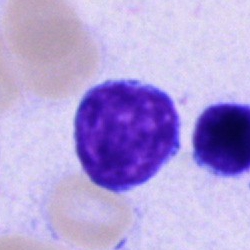
A lymphocyte on a bone marrow smear.